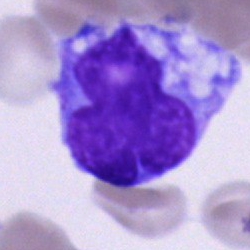

Impression → monocyte.